Bone marrow smear.
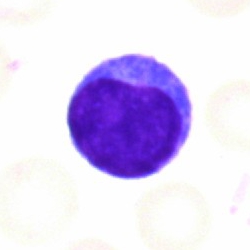
Cell = lymphocyte.